Bone marrow aspirate smear; 250×250 px; 40× oil immersion:
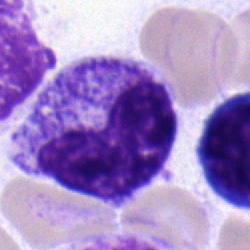

Impression → metamyelocyte.